Bone marrow smear — 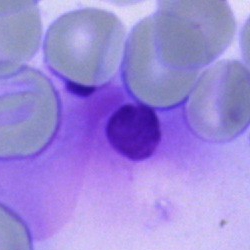 Q: What is shown here?
A: It is an artifact.